Pappenheim-stained. Bone marrow smear — 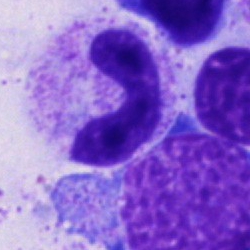

Q: What cell is this?
A: A band neutrophil.